Bone marrow aspirate smear:
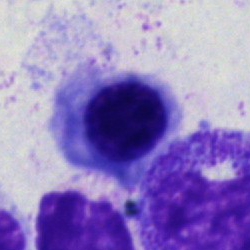{"cell_type": "nucleated red blood cell", "lineage": "erythroid"}